Bone marrow aspirate smear — 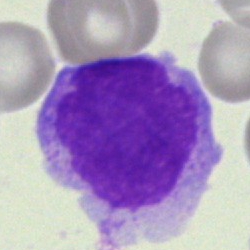

Q: What cell is this?
A: A monocyte.